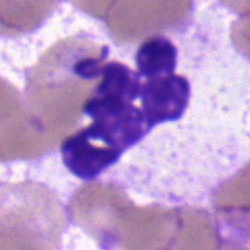Classification: neutrophil (segmented).